Bone marrow smear: 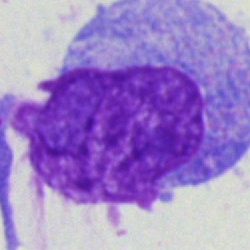

Impression — artifact.